Bone marrow smear; 40× oil immersion; 250 by 250 pixels:
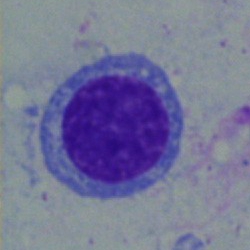

Impression — lymphocyte.